40× objective, oil immersion; bone marrow aspirate smear; May-Grünwald-Giemsa stain: 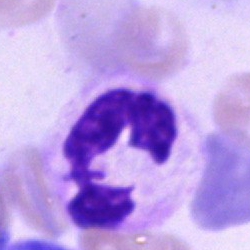
Cell = polymorphonuclear neutrophil.